Bone marrow smear:
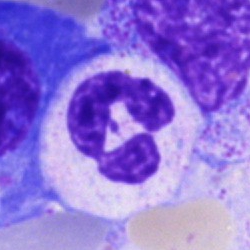

Morphology consistent with a polymorphonuclear neutrophil.